Bone marrow smear: 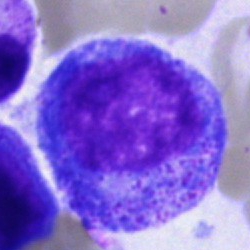 Showing a promyelocyte.